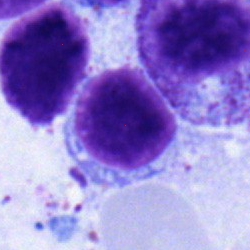

Cell type = lymphocyte.